Bone marrow smear.
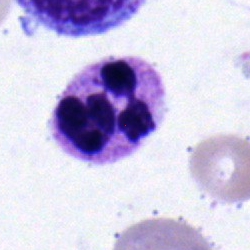
Classification — polymorphonuclear neutrophil.